40× objective, oil immersion; bone marrow smear
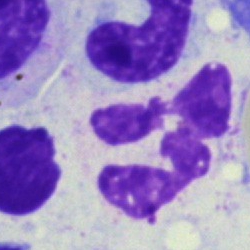Morphology — neutrophil (segmented).